40× oil immersion; bone marrow aspirate smear — 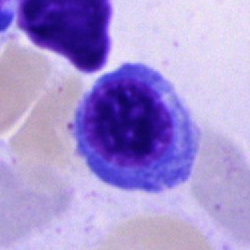

Classification = nucleated red cell.